Bone marrow smear. May-Grünwald-Giemsa stain. 250×250: 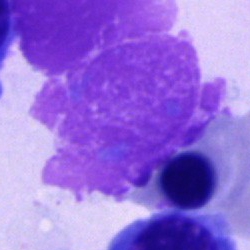Cell at the center identified as an artefact.